Bone marrow aspirate smear — 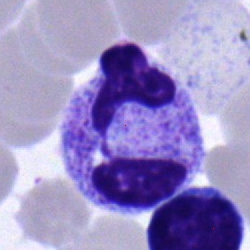

Showing a segmented neutrophil.